Cell of interest centered in the field · brightfield microscopy, 40× oil immersion · bone marrow aspirate smear — 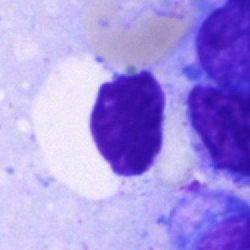 This is a lymphocyte.